Bone marrow aspirate smear:
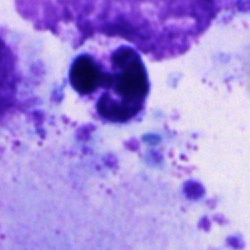

Specimen: bone marrow smear.
Classification: segmented neutrophil.
Lineage: myeloid.